Bone marrow smear:
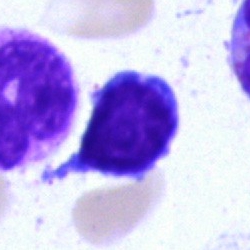Specimen: bone marrow aspirate smear.
Cell: lymphocyte.
Lineage: lymphoid.